Cell of interest centered in the field · brightfield, 40× oil-immersion objective · bone marrow aspirate smear — 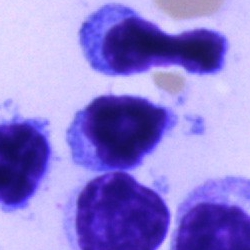 Cell = lymphocyte.